Bone marrow smear.
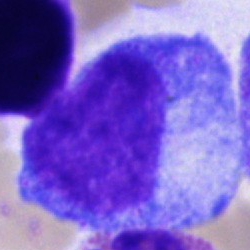Specimen: bone marrow aspirate smear.
Morphological class: progranulocyte.
Lineage: myeloid.